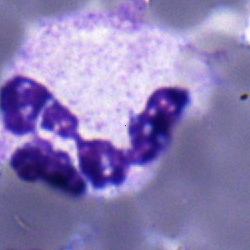Impression → segmented neutrophil.